Image size 250×250; bone marrow aspirate smear; brightfield, 40× oil-immersion objective: 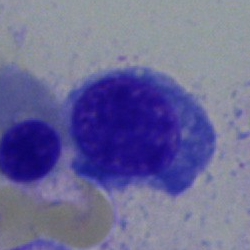Q: What is the morphological classification of this cell?
A: This is an erythroblast.